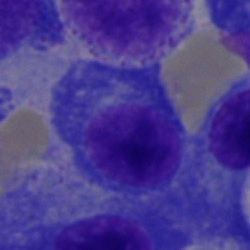Classification = plasma cell.